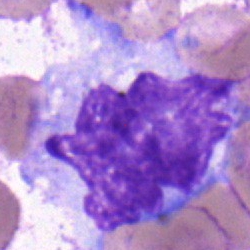 Morphological class: monocyte.